May-Grünwald-Giemsa stain · 250×250 px · bone marrow aspirate smear
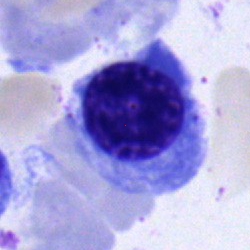 {"cell_type": "normoblast", "lineage": "erythroid"}